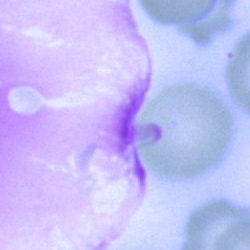

Artifact.